Bone marrow aspirate smear; image size 250×250
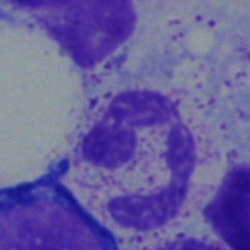Segmented neutrophil.